MGG-stained. Bone marrow aspirate smear:
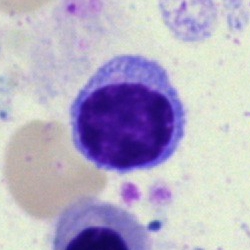
Cell type — lymphocyte.